Bone marrow aspirate smear · Pappenheim-stained · single-cell crop
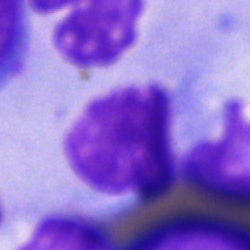

Showing an unidentifiable cell.